250 by 250 pixels; brightfield, 40× oil-immersion objective; bone marrow smear
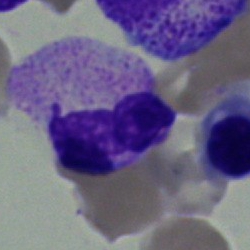Cell at the center identified as a segmented neutrophil.